Peripheral blood smear:
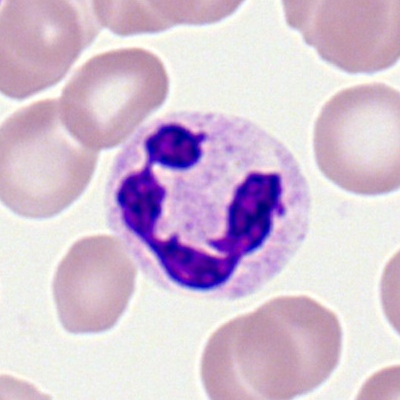A neutrophil (segmented).